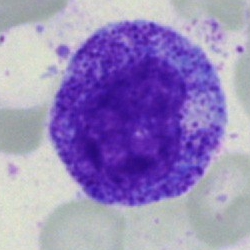

Q: What cell is this?
A: Myelocyte.